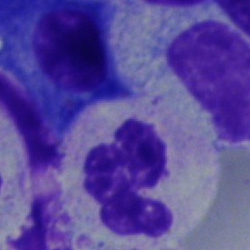Morphology consistent with a segmented neutrophil.